250×250 px · bone marrow smear.
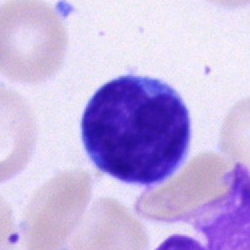 This is a lymphocyte.